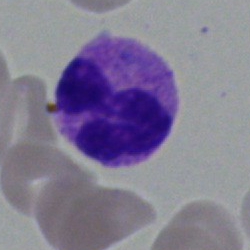The classification is polymorphonuclear neutrophil.